250×250; bone marrow smear.
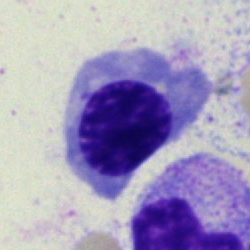
Q: Which cell type is shown here?
A: A nucleated red cell.